Bone marrow aspirate smear:
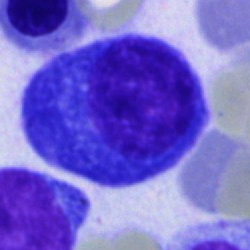 Classification — plasma cell.